Bone marrow aspirate smear
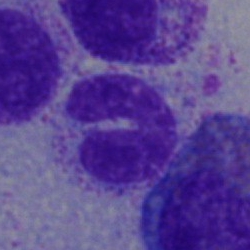 Cell at the center identified as a neutrophil (band).